Bone marrow aspirate smear — 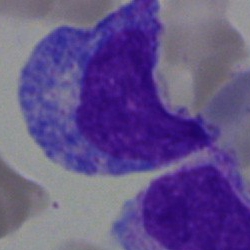

Impression → progranulocyte.